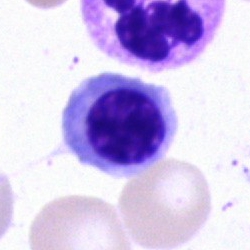Cell — nucleated red cell.